Bone marrow smear.
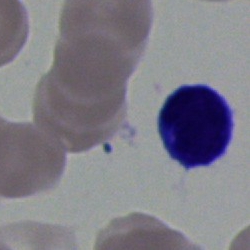

Specimen: bone marrow smear.
Classification: lymphocyte.